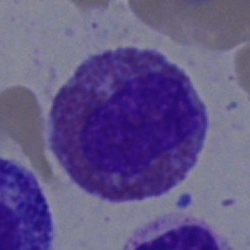Specimen: bone marrow aspirate smear.
Cell type: eosinophil.
Lineage: myeloid.